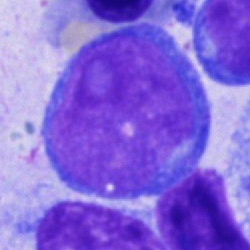Q: What is shown here?
A: It is a pronormoblast.